Bone marrow smear; 250×250 px; May-Grünwald-Giemsa/Pappenheim stain: 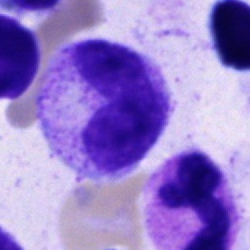
Impression → metamyelocyte.